Romanowsky-type stain; peripheral blood smear:
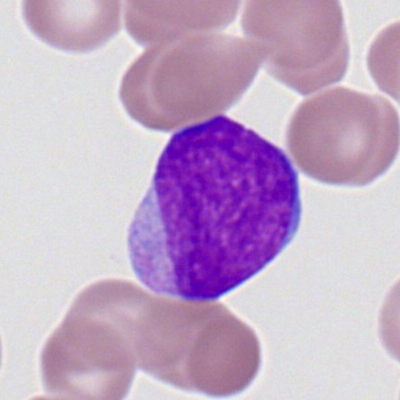 The cell is myeloid blast.